Bone marrow smear.
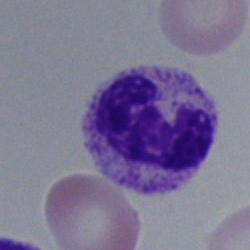 The cell shown is a neutrophil (segmented).